Bone marrow aspirate smear.
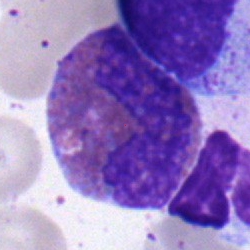
An eosinophil.